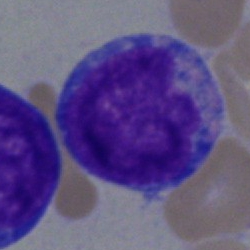
Bone marrow aspirate smear, cell at the center — blast.